Bone marrow smear. Image size 250×250. Pappenheim-stained:
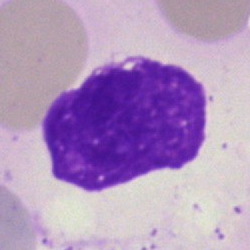 Q: What is shown here?
A: This is an artefact.